Imaged on a CellaVision DM96 analyser. Peripheral blood film:
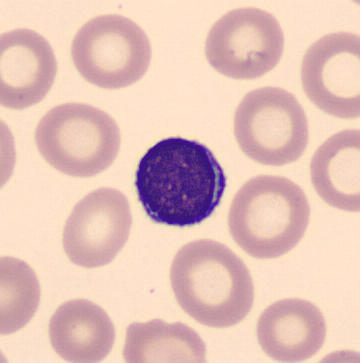

Cell at the center identified as a lymphocyte.